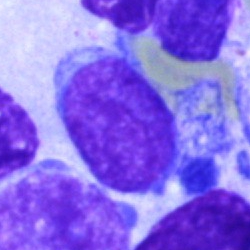 Q: Identify the cell.
A: A lymphocyte.